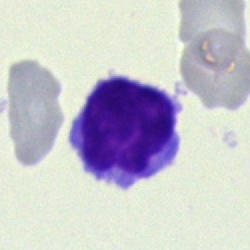 {"cell_type": "lymphocyte", "lineage": "lymphoid"}